May-Grünwald-Giemsa/Pappenheim stain · bone marrow smear — 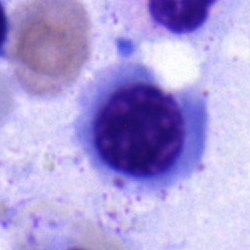
Morphology consistent with a normoblast.